MGG-stained · bone marrow aspirate smear
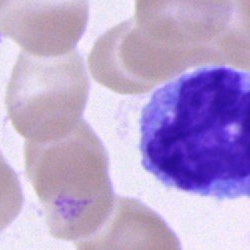
Cell: monocyte.